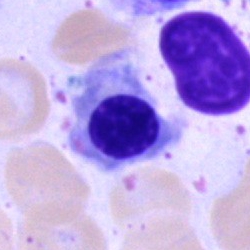Showing a nucleated red blood cell.